40× objective, oil immersion · field centered on one cell · bone marrow aspirate smear — 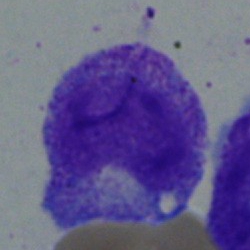 Myelocyte.